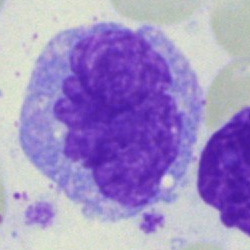
Bone marrow smear showing a monocyte.